Pappenheim-stained; bone marrow smear; 250×250 px
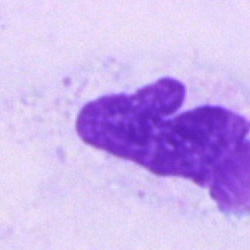
An artefact.